Peripheral blood smear · cropped around one cell.
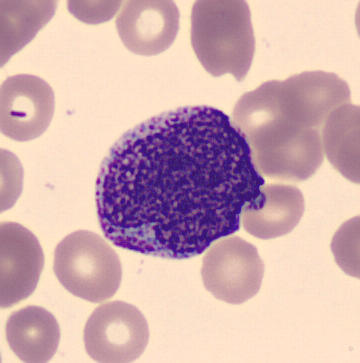Morphological class = promyelocyte.